Brightfield, 40× oil-immersion objective; 250×250 px; bone marrow aspirate smear — 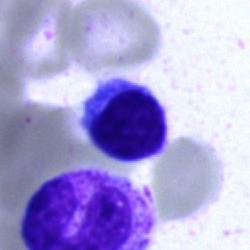

Morphology consistent with a lymphocyte.